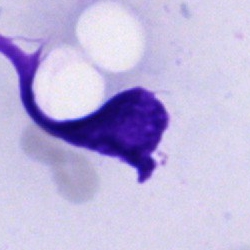 Single-cell crop from a bone marrow smear: artefact.